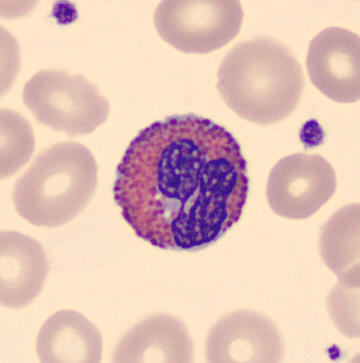Preparation: Peripheral blood film. Q: What cell is this?
A: This is an eosinophilic granulocyte.